Bone marrow smear — 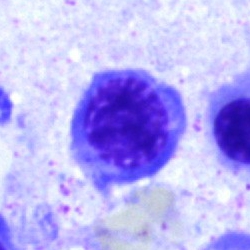Q: What is shown here?
A: Erythroblast.